Pappenheim-stained. Bone marrow smear:
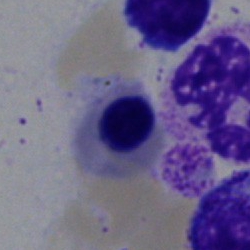 Q: What is shown here?
A: This is an erythroblast.